Bone marrow smear: 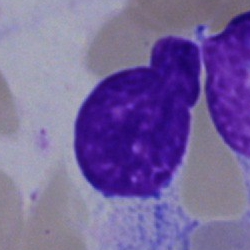Q: What is shown here?
A: Artifact.